250×250. Bone marrow aspirate smear. Single-cell crop:
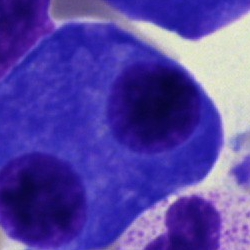

Morphology → plasmacyte.